Bone marrow aspirate smear — 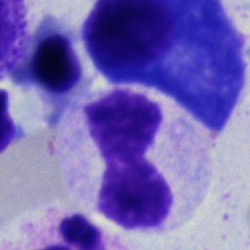This is a band neutrophil.